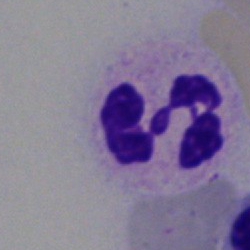

Classification: polymorphonuclear neutrophil.